Bone marrow aspirate smear · MGG-stained.
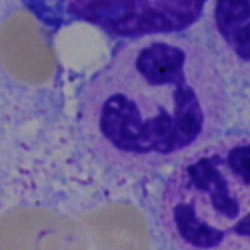

Specimen: bone marrow smear.
Cell type: neutrophil (segmented).